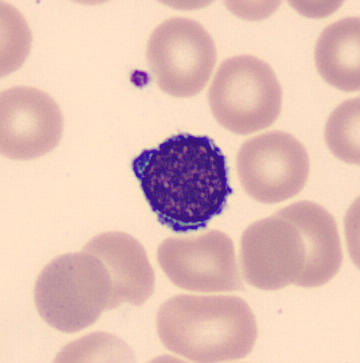
Q: Identify the cell.
A: Lymphocyte.

Preparation: Peripheral blood smear.